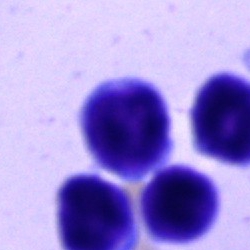Morphology consistent with a lymphocyte.